Bone marrow smear
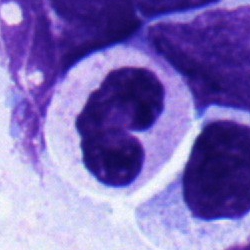Classification: band neutrophil.